Bone marrow smear. Image size 250×250. Brightfield, 40× oil-immersion objective.
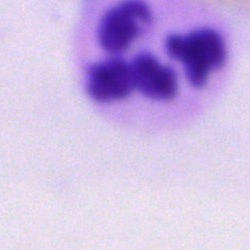

Morphological class = segmented neutrophil.